Bone marrow smear. Pappenheim-stained
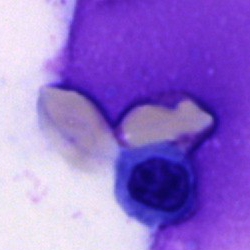

Impression → artifact.